Pappenheim-stained; bone marrow smear: 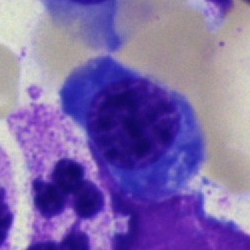

This is a nucleated red blood cell.